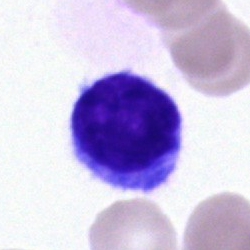
Single-cell crop from a bone marrow smear: lymphocyte.